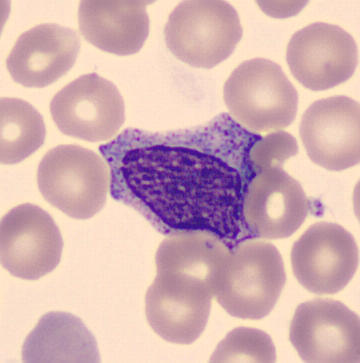
Morphological class = myelocyte.
Preparation: Peripheral blood smear.